Peripheral blood smear · 400 by 400 pixels.
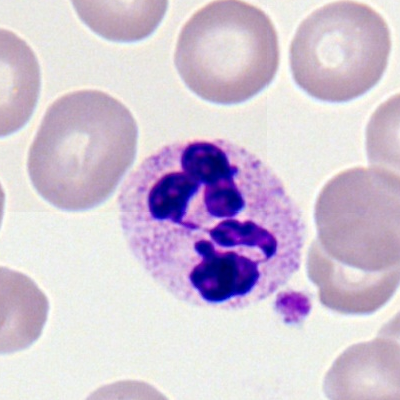
Specimen: peripheral blood film.
Cell type: segmented neutrophil.
Lineage: myeloid.